250 by 250 pixels · bone marrow smear
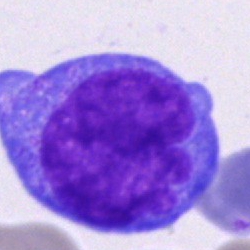Impression — blast cell.